Peripheral blood smear
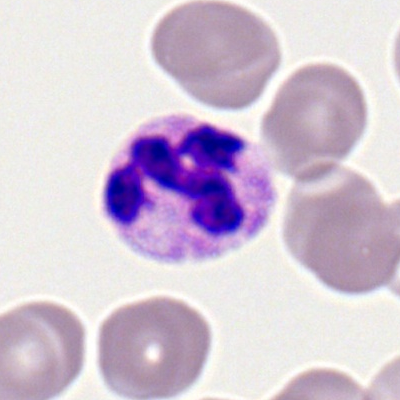The cell shown is a neutrophil (segmented).